40× oil immersion. Bone marrow smear
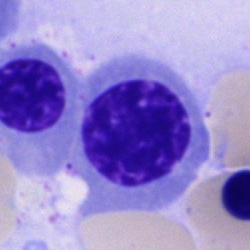 Classification = erythroblast.